Bone marrow smear:
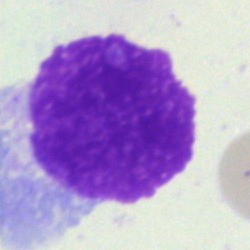

Q: What is shown here?
A: This is an artefact.